Bone marrow aspirate smear
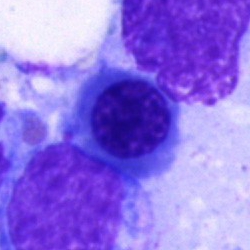
Morphology consistent with a nucleated red blood cell.